250×250 · bone marrow smear
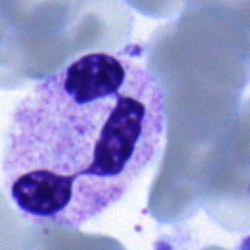

Morphology consistent with a segmented neutrophil.